Bone marrow aspirate smear
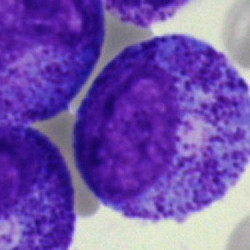 Q: What is the morphological classification of this cell?
A: A progranulocyte.